40× objective, oil immersion. Bone marrow smear:
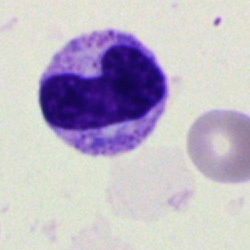
This is a stab cell.